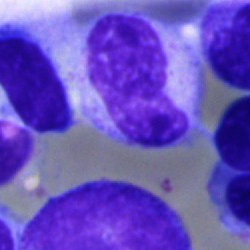 Cell: band neutrophil.